Bone marrow smear
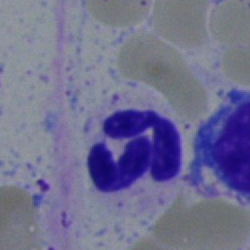

Cell type: neutrophil (segmented).